Bone marrow aspirate smear
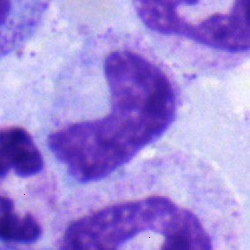Morphology consistent with a band neutrophil.